Bone marrow smear · 250×250:
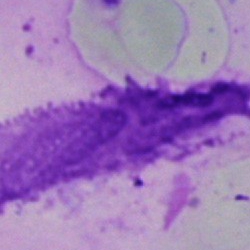Cell = artefact.